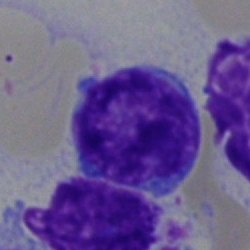
The classification is lymphocyte.